100× oil immersion. Peripheral blood film. Cell of interest centered in the field.
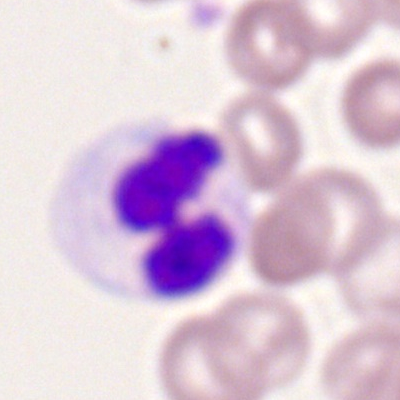This is a polymorphonuclear neutrophil.